Bone marrow aspirate smear: 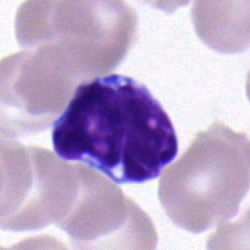 Impression → lymphocyte.